Brightfield, 40× oil-immersion objective. Bone marrow smear. Cropped around one cell
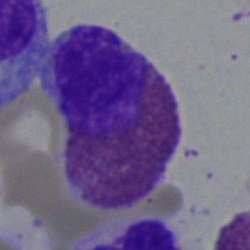

Specimen: bone marrow smear.
Classification: eosinophilic granulocyte.